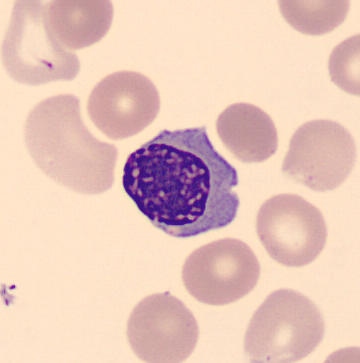 Showing an erythroblast.
Field centered on one cell. MGG stain. Peripheral blood film.